MGG-stained. Bone marrow smear. Image size 250×250:
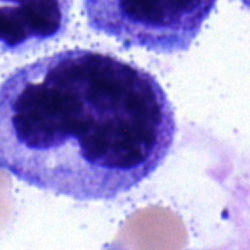Cell type: monocyte.